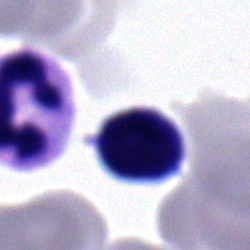 Morphological class: lymphocyte.